Bone marrow smear — 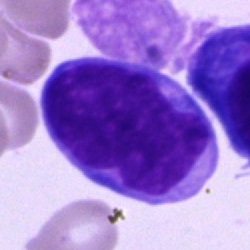 Cell type = blast.